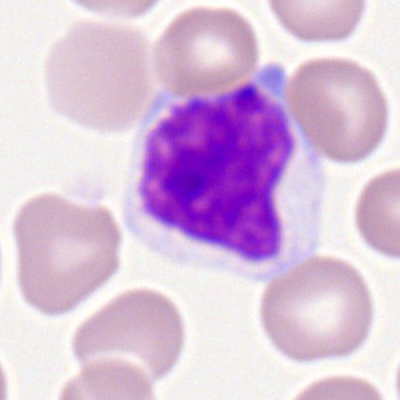 Peripheral blood smear showing a lymphocyte.